Bone marrow aspirate smear.
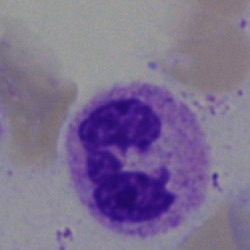Classification = segmented neutrophil.